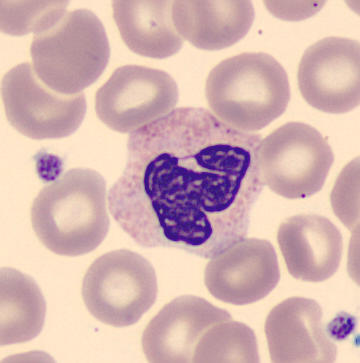Peripheral blood smear.
Cell — neutrophil (segmented).